Bone marrow aspirate smear — 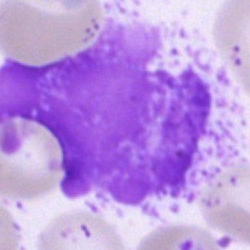 The cell shown is an artefact.